Bone marrow aspirate smear; 250 by 250 pixels; cropped around one cell
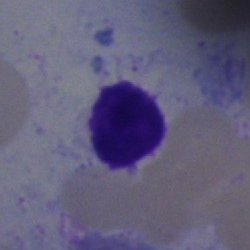This is a lymphocyte.